Bone marrow smear:
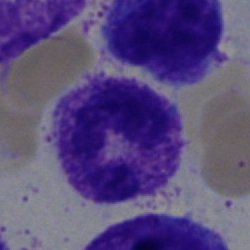 Cell type = segmented neutrophil.